Image size 250×250 · bone marrow aspirate smear
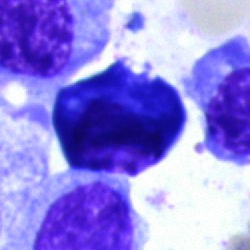
Specimen: bone marrow aspirate smear.
Classification: artifact.